Cell of interest centered in the field. Bone marrow aspirate smear:
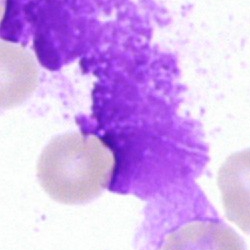Specimen: bone marrow aspirate smear.
Cell: artefact.